400×400. Peripheral blood smear
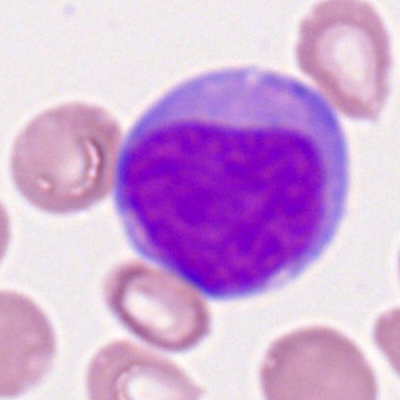

This is a myeloblast.